Bone marrow smear. Brightfield microscopy, 40× oil immersion
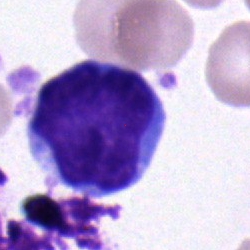 Cell at the center identified as a lymphocyte.